Bone marrow aspirate smear
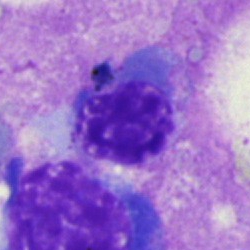
Showing a normoblast.